Bone marrow smear:
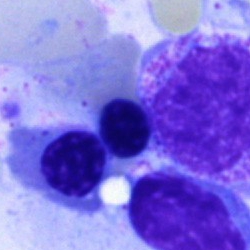
{"cell_type": "normoblast", "lineage": "erythroid"}